MGG-stained · cropped around one cell · bone marrow aspirate smear:
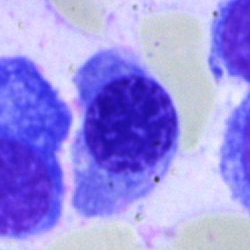 Nucleated red blood cell.